Bone marrow smear; cropped around one cell; 40× objective, oil immersion.
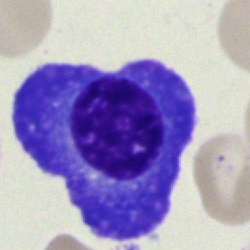

{"cell_type": "plasma cell"}